Pappenheim-stained; bone marrow aspirate smear; 250 by 250 pixels: 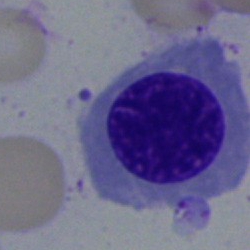 Classification: nucleated red blood cell.